Bone marrow aspirate smear:
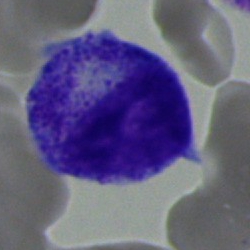 Morphology → myelocyte.